Bone marrow smear — 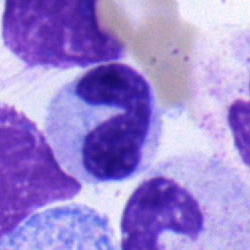
Specimen: bone marrow aspirate smear.
Cell: stab cell.
Lineage: myeloid.